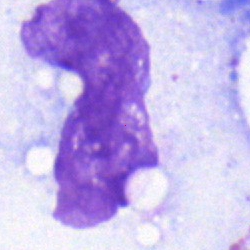
Q: What is shown here?
A: This is a band-form neutrophil.